MGG-stained · bone marrow aspirate smear: 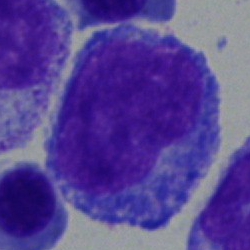
Cell = progranulocyte.